Bone marrow aspirate smear.
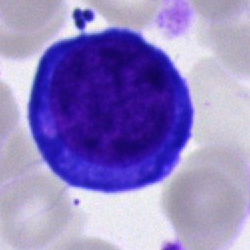
Impression → proerythroblast.